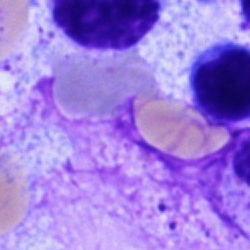Morphological class = artifact.